Bone marrow smear · cropped around one cell — 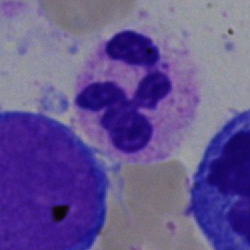Morphology consistent with a neutrophil (segmented).